May-Grünwald-Giemsa stain; bone marrow aspirate smear; 40× objective, oil immersion — 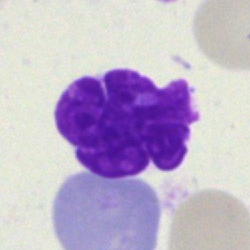
Specimen: bone marrow smear.
Cell type: artefact.